Bone marrow smear:
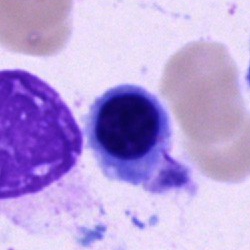Cell = nucleated red cell.